Bone marrow aspirate smear:
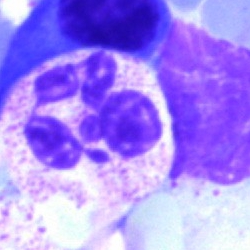
Morphological class: polymorphonuclear neutrophil.